Bone marrow smear: 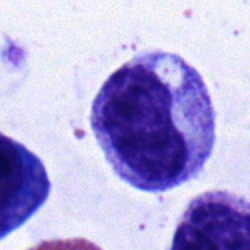
Metamyelocyte.